Bone marrow smear — 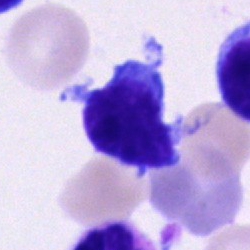 This is a lymphocyte.